Field centered on one cell; bone marrow aspirate smear:
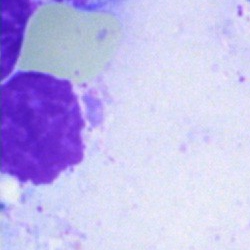

Q: What is shown here?
A: This is an artifact.